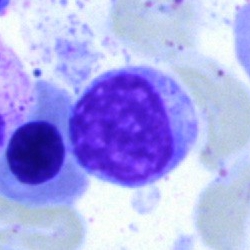Cell — lymphocyte.